Bone marrow smear · MGG-stained: 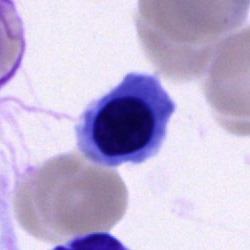

Normoblast.